Bone marrow aspirate smear. 250 by 250 pixels. Brightfield microscopy, 40× oil immersion:
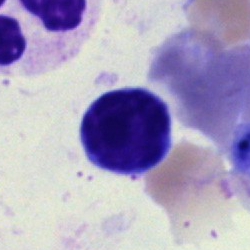

Q: Identify the cell.
A: Lymphocyte.